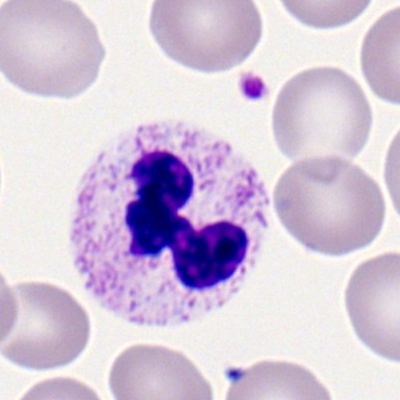
Cell — neutrophil (segmented).